Peripheral blood smear — 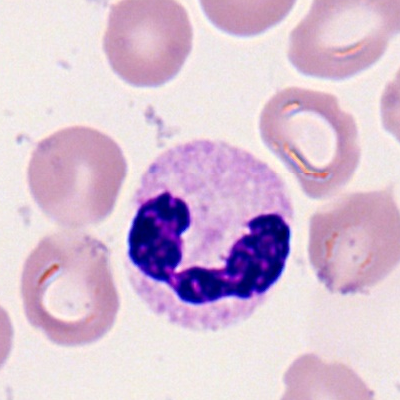Q: Which cell type is shown here?
A: Neutrophil (segmented).